Cropped around one cell · 40× oil immersion · bone marrow smear:
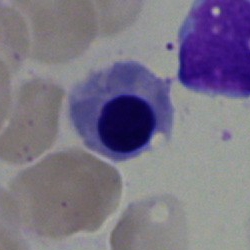 Normoblast.